Bone marrow aspirate smear: 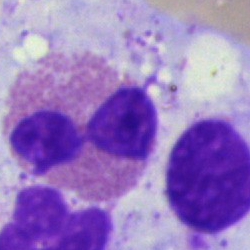 Classification: eosinophilic granulocyte.